Bone marrow aspirate smear:
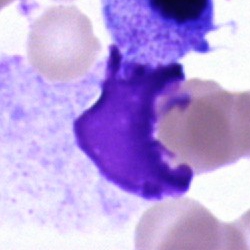 {"cell_type": "artefact"}